Cropped around one cell; bone marrow aspirate smear:
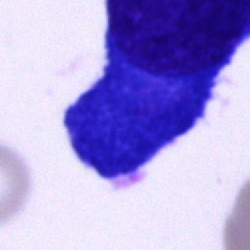Morphological class: plasmacyte.